Bone marrow smear
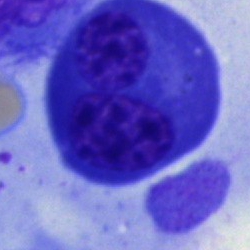Classification: normoblast.